May-Grünwald-Giemsa/Pappenheim stain. Bone marrow aspirate smear
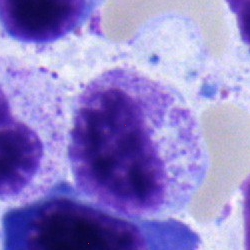Metamyelocyte.